Bone marrow aspirate smear. May-Grünwald-Giemsa stain: 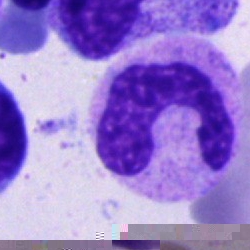

Cell type — band neutrophil.